Bone marrow smear:
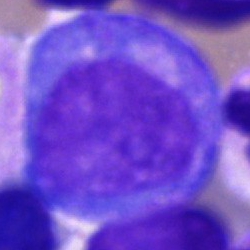
Q: What is shown here?
A: It is a promyelocyte.